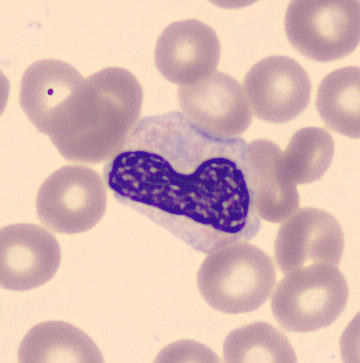 May Grünwald-Giemsa stain · peripheral blood smear. Morphology → metamyelocyte.